Bone marrow aspirate smear.
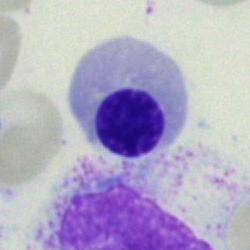Specimen: bone marrow smear.
Morphological class: nucleated red cell.